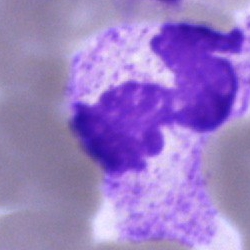
Morphology → segmented neutrophil.